250×250 px · bone marrow smear
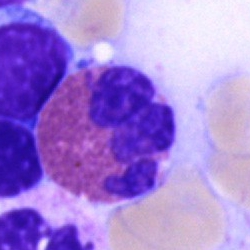
This is an eosinophil.